Bone marrow aspirate smear · 250×250 · May-Grünwald-Giemsa stain:
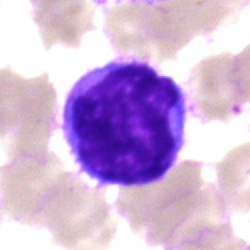
Cell: lymphocyte.